Bone marrow aspirate smear: 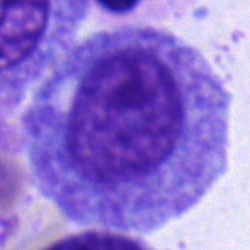
Classification = myelocyte.